Bone marrow aspirate smear.
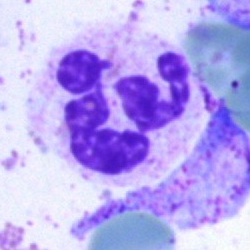 Specimen: bone marrow smear.
Cell: segmented neutrophil.
Lineage: myeloid.